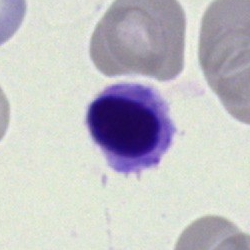

Impression → erythroblast.